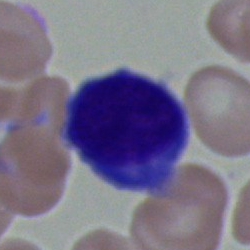

Specimen: bone marrow smear.
Morphological class: lymphocyte.